Field centered on one cell · bone marrow aspirate smear:
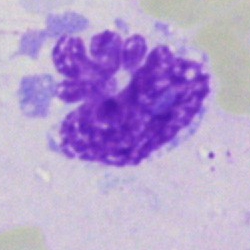
Q: What is shown here?
A: It is an artifact.